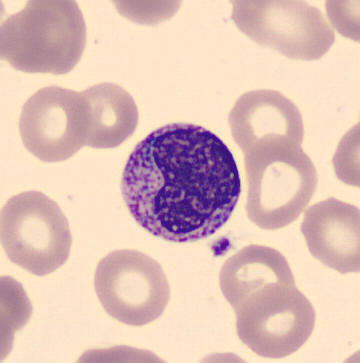
Q: Which cell type is shown here?
A: Metamyelocyte.

Preparation: 360×363. Peripheral blood film. May-Grünwald-Giemsa-stained.